Bone marrow smear: 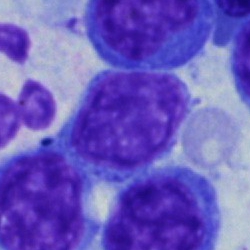 Q: What cell is this?
A: A lymphocyte.